Peripheral blood film — 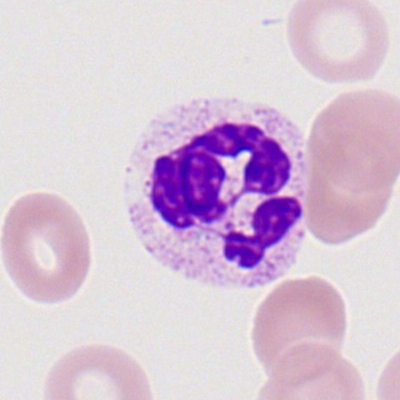{"cell_type": "polymorphonuclear neutrophil"}